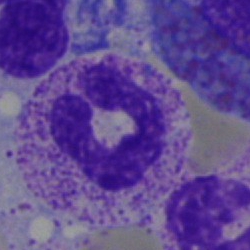Single-cell crop from a bone marrow smear: segmented neutrophil.